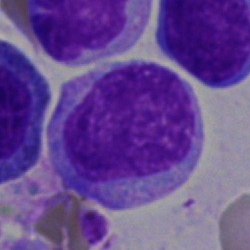A blast.